Cropped around one cell. Bone marrow smear. Brightfield microscopy, 40× oil immersion — 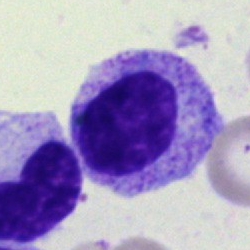Q: What type of cell is this?
A: A myelocyte.